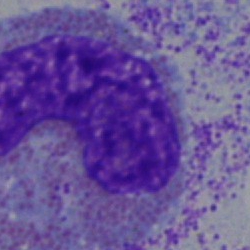Bone marrow smear showing an eosinophilic granulocyte.